Bone marrow aspirate smear
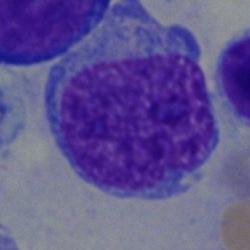The cell shown is a blast.